Bone marrow aspirate smear:
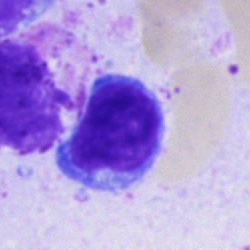

A lymphocyte.